Bone marrow smear
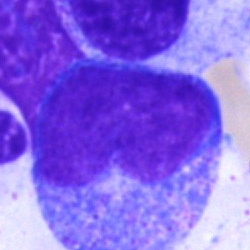
{"cell_type": "progranulocyte", "lineage": "myeloid"}